Bone marrow aspirate smear:
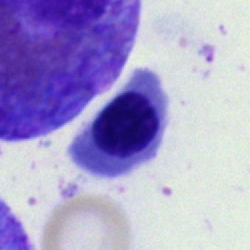
Classification = normoblast.